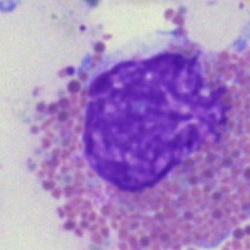Morphology consistent with an eosinophilic granulocyte.